Bone marrow smear. May-Grünwald-Giemsa stain: 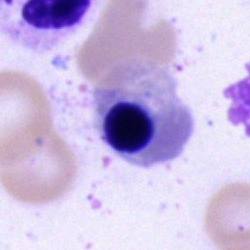

Showing a nucleated red cell.